Bone marrow aspirate smear; cell of interest centered in the field; image size 250×250: 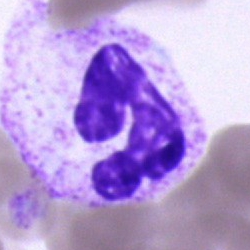 Neutrophil (segmented).